Bone marrow smear · image size 250×250 · 40× objective, oil immersion:
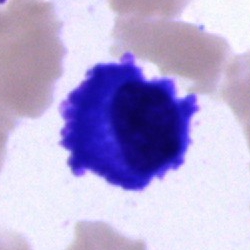

Specimen: bone marrow smear.
Cell: plasma cell.